Peripheral blood smear. 100× oil immersion. Cropped around one cell
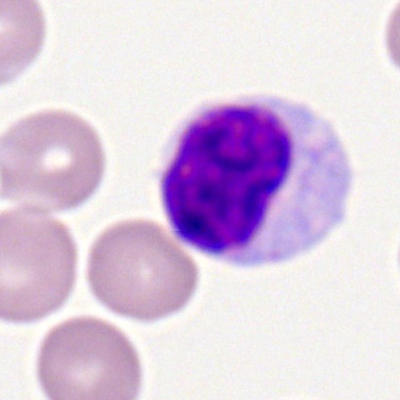
Showing a typical lymphocyte.